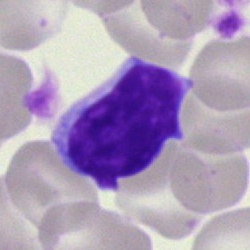A lymphocyte on a bone marrow smear.